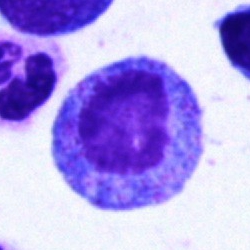Q: Identify the cell.
A: A promyelocyte.